Bone marrow smear · 40× oil immersion · field centered on one cell
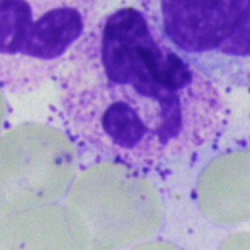Impression → neutrophil (segmented).